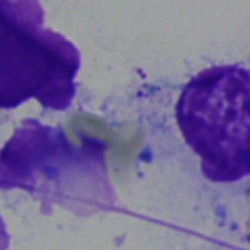Impression → artefact.